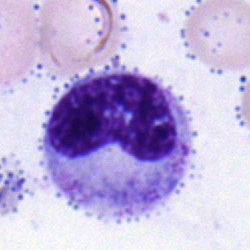

{"cell_type": "metamyelocyte"}